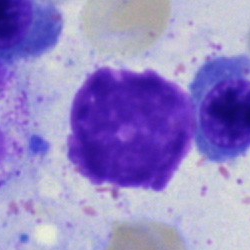Impression → artifact.